Peripheral blood smear.
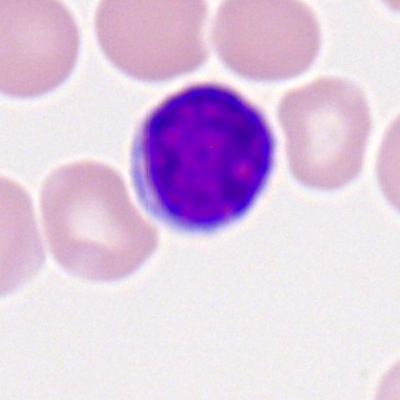 Morphology — typical lymphocyte.